Cell of interest centered in the field. Bone marrow aspirate smear. 250×250:
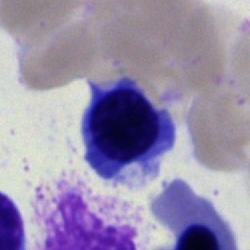{"cell_type": "nucleated red cell"}